Image size 250×250; bone marrow smear.
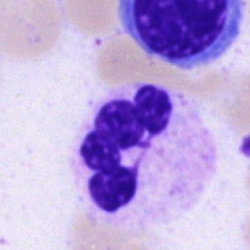Specimen: bone marrow aspirate smear.
Cell: neutrophil (segmented).